Bone marrow aspirate smear.
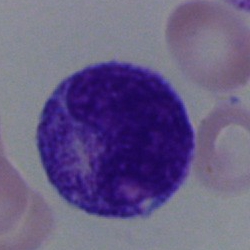

Morphology consistent with a promyelocyte.